Bone marrow smear: 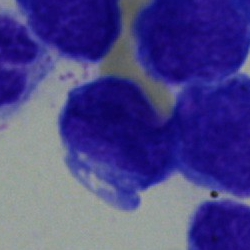 {"cell_type": "blast cell"}